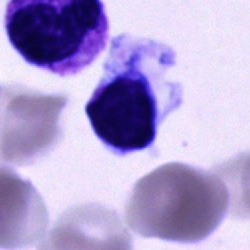Morphology → unidentifiable cell.